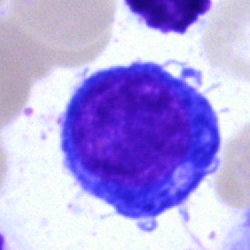
{"cell_type": "erythroblast", "lineage": "erythroid"}